Peripheral blood smear · field centered on one cell — 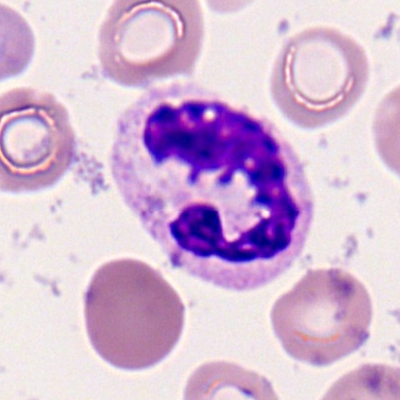
Morphology consistent with a segmented neutrophil.